250×250 · bone marrow smear:
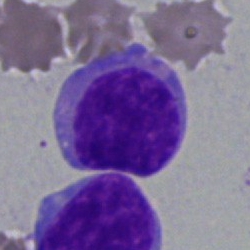
Blast.